Bone marrow aspirate smear · single-cell crop · brightfield, 40× oil-immersion objective.
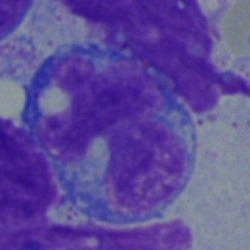

Q: Identify the cell.
A: It is a blast cell.